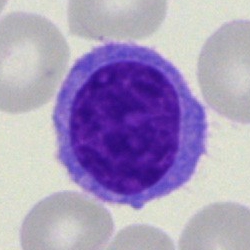
Morphology consistent with a lymphocyte.